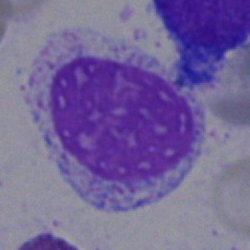
Bone marrow aspirate smear, cell at the center — artifact.